Cropped around one cell. Bone marrow aspirate smear — 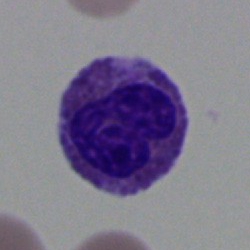
Q: What is the morphological classification of this cell?
A: Eosinophil.